Bone marrow aspirate smear.
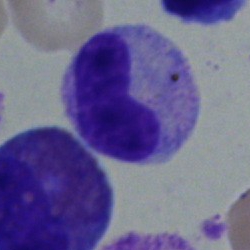 Band neutrophil.